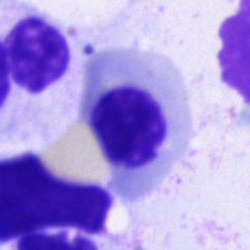

Classification — nucleated red blood cell.